Bone marrow aspirate smear — 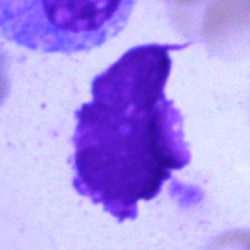Morphology consistent with an artefact.